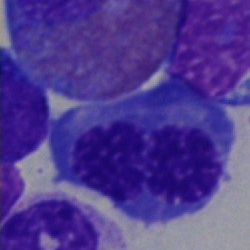 A nucleated red blood cell on a bone marrow smear.